Peripheral blood film
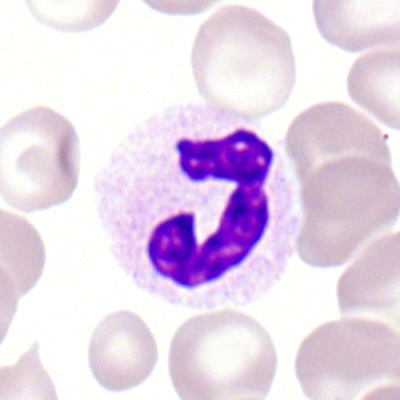 The morphological class is neutrophil (segmented).